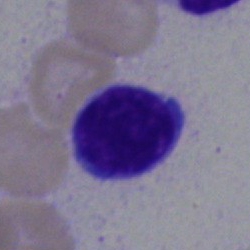

{"cell_type": "lymphocyte", "lineage": "lymphoid"}